Bone marrow aspirate smear
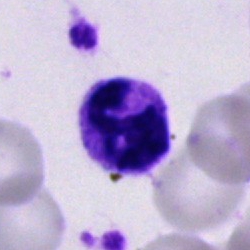The cell shown is a polymorphonuclear neutrophil.